Bone marrow aspirate smear.
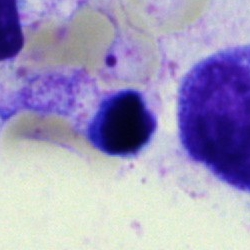 Morphological class — artefact.